May-Grünwald-Giemsa/Pappenheim stain; bone marrow aspirate smear
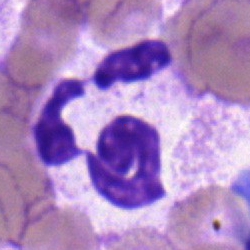

Q: What type of cell is this?
A: It is a polymorphonuclear neutrophil.